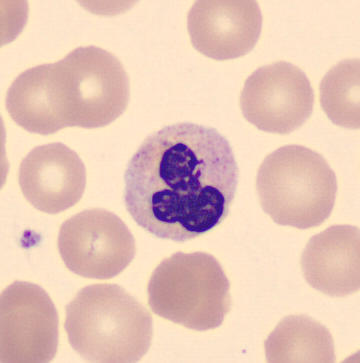
Showing a segmented neutrophil. CellaVision DM96. Peripheral blood film.